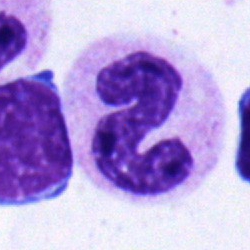 Q: What is the morphological classification of this cell?
A: A band neutrophil.